Bone marrow smear; 250 by 250 pixels
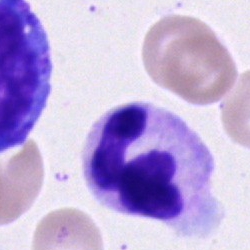
Specimen: bone marrow smear.
Morphological class: polymorphonuclear neutrophil.
Lineage: myeloid.